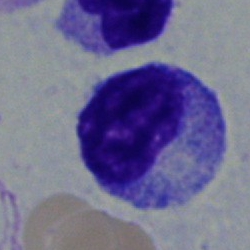Q: What type of cell is this?
A: Myelocyte.